Bone marrow aspirate smear: 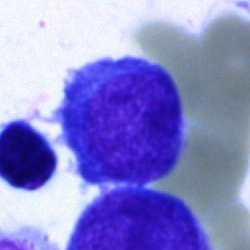

Cell: blast.